Bone marrow aspirate smear; May-Grünwald-Giemsa stain
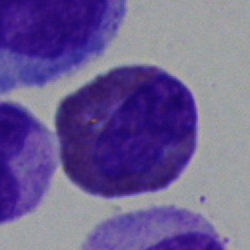
Specimen: bone marrow aspirate smear.
Cell type: eosinophil.
Lineage: myeloid.